Bone marrow aspirate smear · 40× objective, oil immersion.
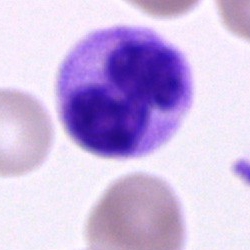 Showing a polymorphonuclear neutrophil.